Bone marrow aspirate smear: 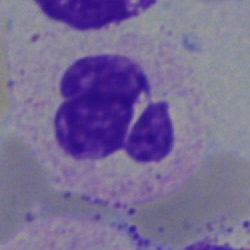Showing a segmented neutrophil.